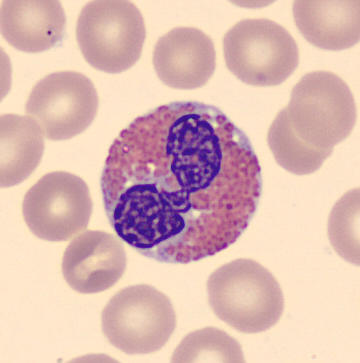

Acquisition: MGG-stained; peripheral blood film. The cell type is eosinophilic granulocyte.